Bone marrow smear: 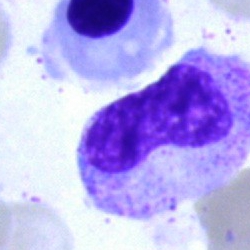 Specimen: bone marrow aspirate smear.
Cell: neutrophil (band).
Lineage: myeloid.